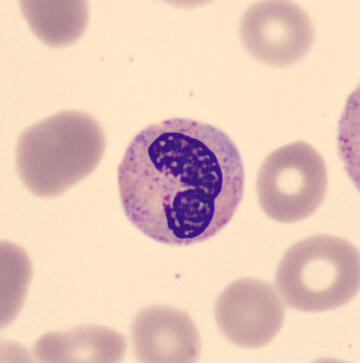

Preparation: Peripheral blood smear.

Classification — neutrophil (band).